Peripheral blood smear. Brightfield, 100× oil-immersion objective.
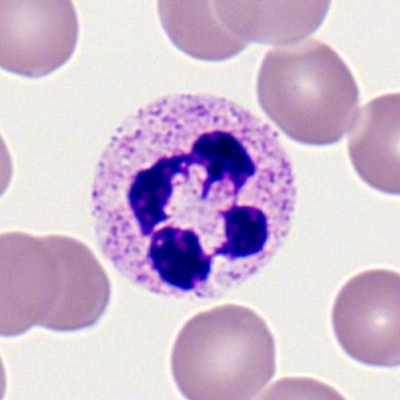Cell type = polymorphonuclear neutrophil.